Peripheral blood smear
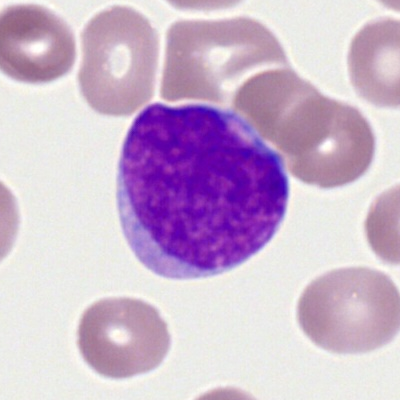Classification = myeloblast.